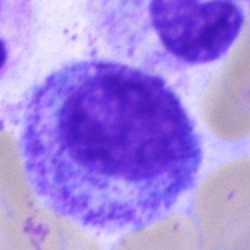 Single-cell crop from a bone marrow smear: promyelocyte.